Bone marrow aspirate smear
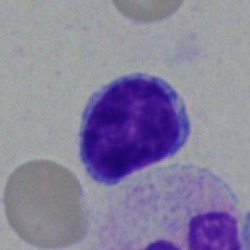
Q: Identify the cell.
A: It is a lymphocyte.